Bone marrow smear. 250×250.
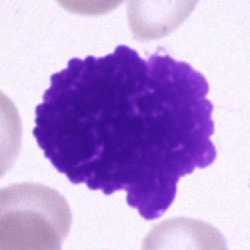 Specimen: bone marrow smear.
Cell: artefact.